Field centered on one cell. Peripheral blood smear:
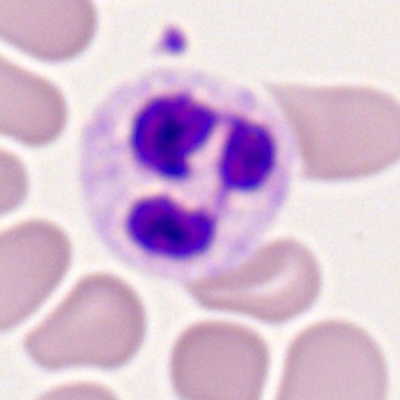

The cell is neutrophil (segmented).